Bone marrow smear — 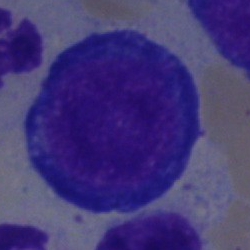Morphological class = proerythroblast.